May-Grünwald-Giemsa/Pappenheim stain. Bone marrow aspirate smear.
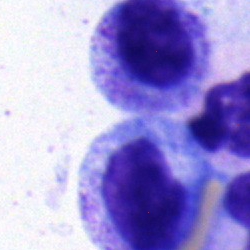Showing a polymorphonuclear neutrophil.